Bone marrow aspirate smear.
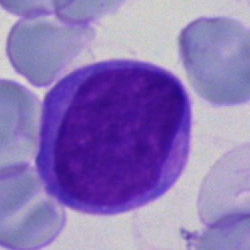

Morphology consistent with a blast.